Bone marrow aspirate smear:
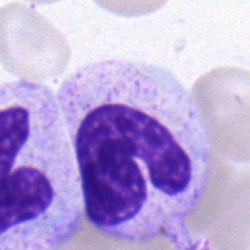 Showing a stab cell.